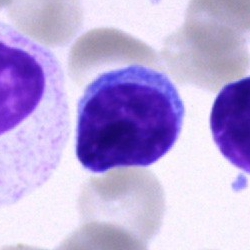Lymphocyte.